Cell of interest centered in the field; peripheral blood smear; image size 400×400:
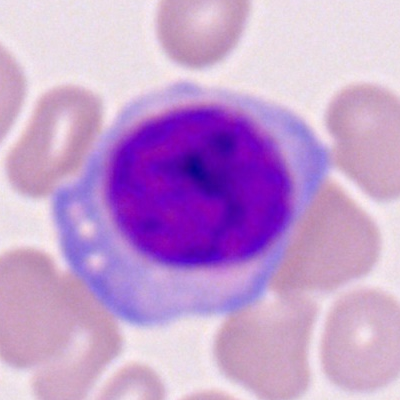Showing a monocyte.